Bone marrow smear · 40× objective, oil immersion.
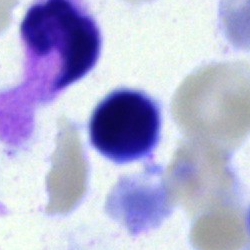
Lymphocyte.